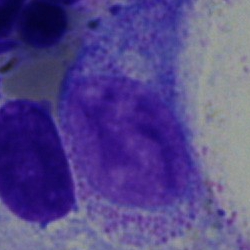 This is a myelocyte.